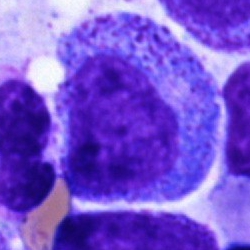

Promyelocyte.